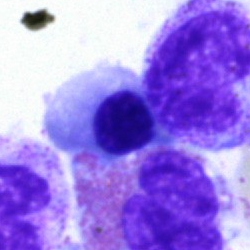
Morphology consistent with a nucleated red blood cell.